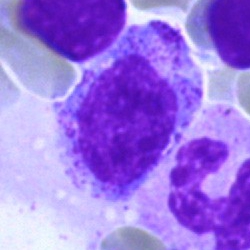 Specimen: bone marrow smear.
Cell: myelocyte.
Lineage: myeloid.